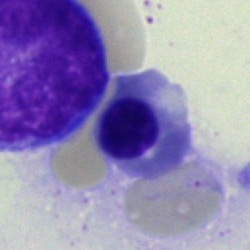
An erythroblast.